Bone marrow aspirate smear — 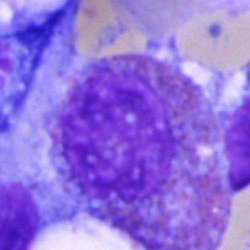The cell is eosinophilic granulocyte.